Bone marrow aspirate smear — 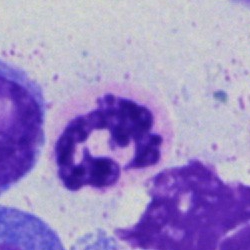

Neutrophil (segmented).